Bone marrow smear.
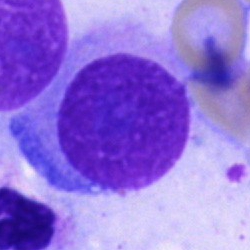
{"cell_type": "plasmacyte"}